Bone marrow aspirate smear: 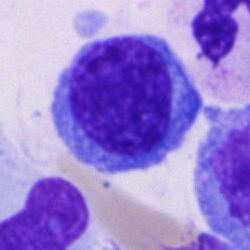

Cell = plasmacyte.